Bone marrow smear. Cell of interest centered in the field: 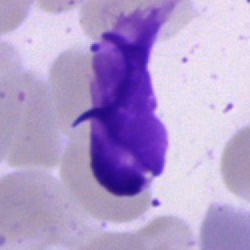

Classification: artefact.